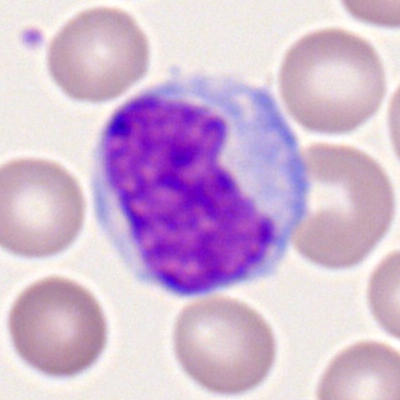 Classification = monocyte.